Bone marrow aspirate smear. 40× objective, oil immersion: 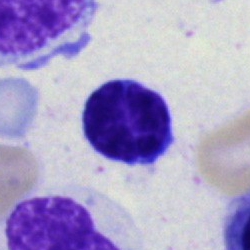Specimen: bone marrow smear.
Cell type: lymphocyte.